Bone marrow aspirate smear.
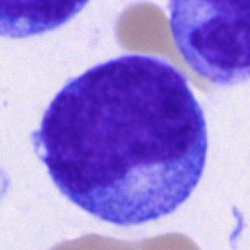 Cell = blast.